Bone marrow aspirate smear.
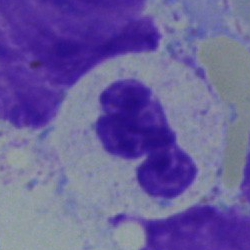Specimen: bone marrow smear.
Classification: segmented neutrophil.
Lineage: myeloid.